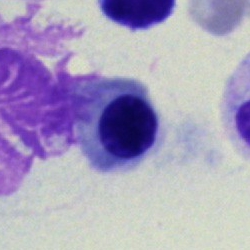 Cell type — normoblast.